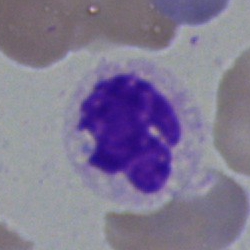 Q: What cell is this?
A: This is a segmented neutrophil.